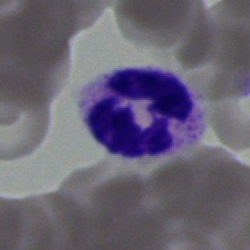
Morphology consistent with a neutrophil (segmented).